Peripheral blood film; 100× oil immersion.
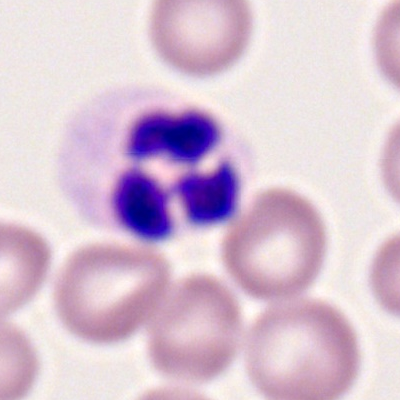Classification — polymorphonuclear neutrophil.